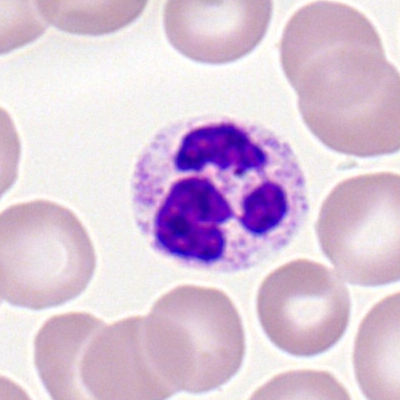Morphological class: polymorphonuclear neutrophil.